Bone marrow aspirate smear · field centered on one cell
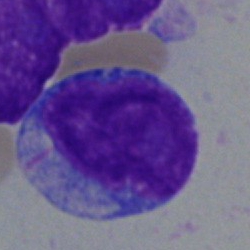
Specimen: bone marrow smear.
Cell: blast.